Bone marrow smear
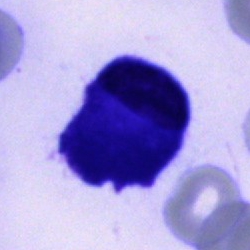 The cell shown is a plasmacyte.